40× objective, oil immersion. Bone marrow smear:
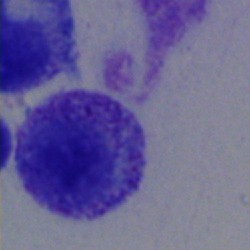 Q: Which cell type is shown here?
A: This is a myelocyte.